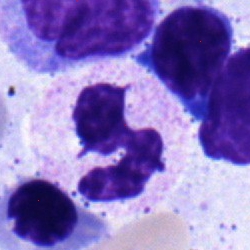
Q: Identify the cell.
A: It is a polymorphonuclear neutrophil.